40× oil immersion; bone marrow smear:
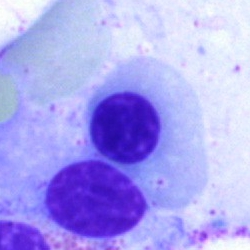 Morphology → nucleated red blood cell.